Bone marrow aspirate smear.
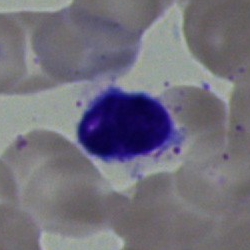Cell at the center identified as a lymphocyte.